Bone marrow aspirate smear
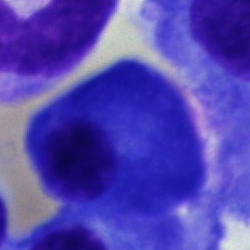Morphology consistent with a plasmacyte.